Peripheral blood smear; Romanowsky stain.
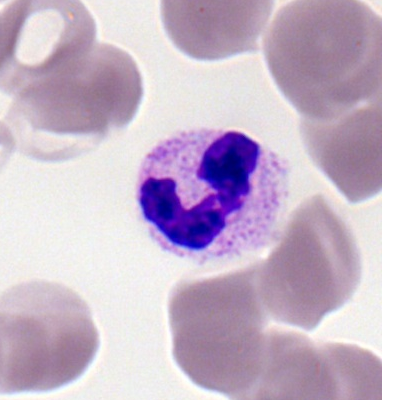The morphological class is segmented neutrophil.